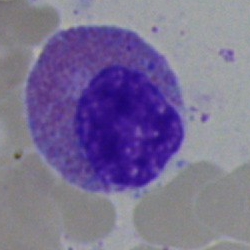 Morphological class: eosinophilic granulocyte.